Bone marrow smear.
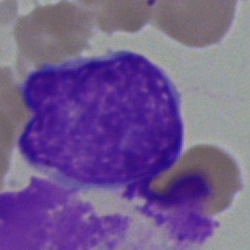The cell is blast.